Bone marrow aspirate smear
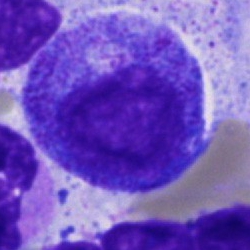
This is a progranulocyte.